Bone marrow smear — 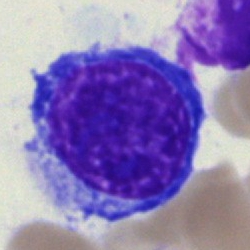
The cell shown is a normoblast.